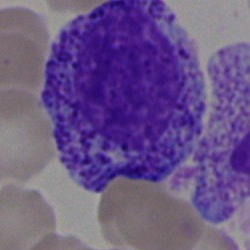 Morphological class: progranulocyte.